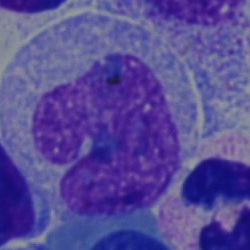Morphology — monocyte.